Cell of interest centered in the field; peripheral blood film; M8 digital microscope (Precipoint), 100× oil immersion:
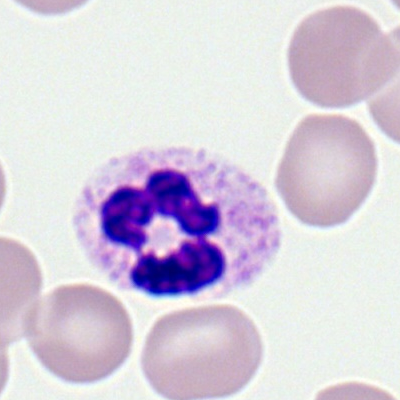 Q: What is shown here?
A: Polymorphonuclear neutrophil.